100× objective, oil immersion. Peripheral blood film: 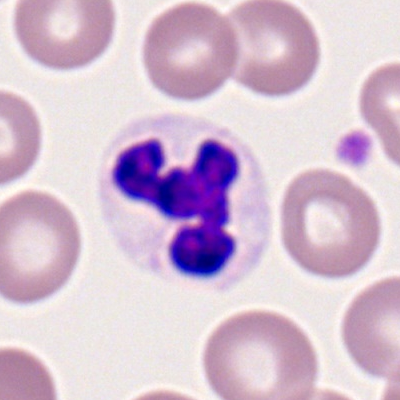

The cell shown is a neutrophil (segmented).